Pappenheim-stained. Bone marrow aspirate smear.
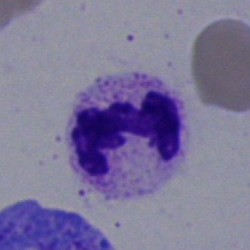

Q: Identify the cell.
A: A segmented neutrophil.